May-Grünwald-Giemsa stain · bone marrow aspirate smear: 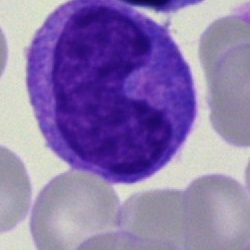
Morphology consistent with a monocyte.